Bone marrow aspirate smear — 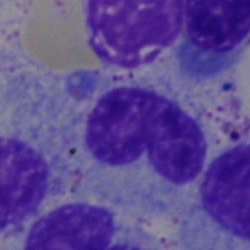
The cell shown is a band-form neutrophil.